Bone marrow aspirate smear:
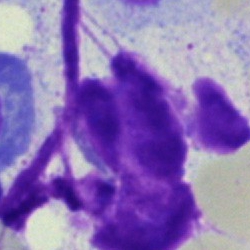
Q: What is shown here?
A: An artefact.